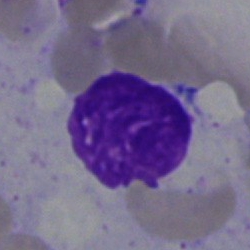

Q: What is shown here?
A: It is an artifact.